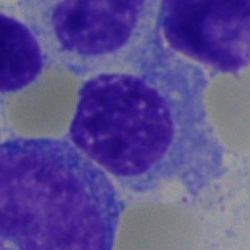Classification — nucleated red cell.